Bone marrow smear
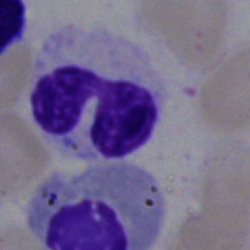 The cell shown is a segmented neutrophil.